Peripheral blood film
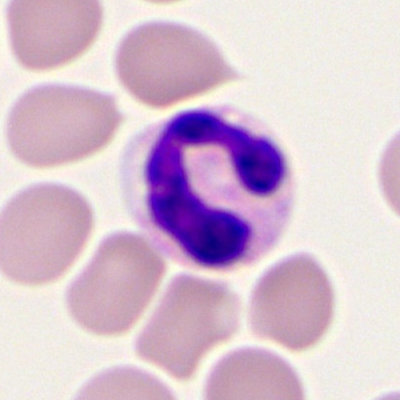
Morphology → neutrophil (segmented).